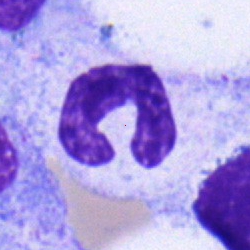
Bone marrow smear showing a neutrophil (band).